Bone marrow aspirate smear; cell of interest centered in the field; 40× objective, oil immersion — 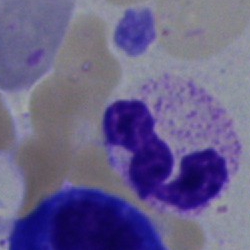
Impression — segmented neutrophil.